Bone marrow aspirate smear. 250×250
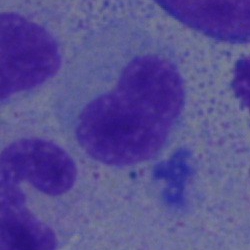
Cell at the center identified as a metamyelocyte.